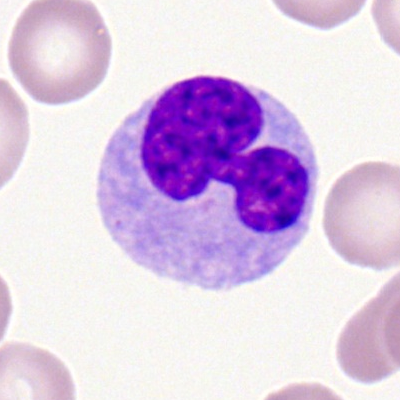 Q: What cell is this?
A: A monocyte.